Image size 250×250. Bone marrow aspirate smear: 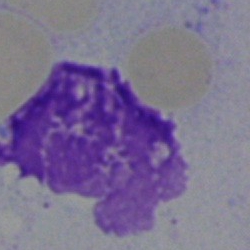 Showing an artifact.